Single-cell crop. Bone marrow smear. Image size 250×250: 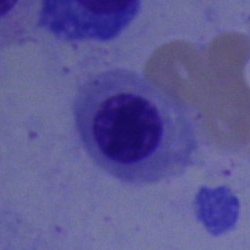 The cell shown is a normoblast.